Bone marrow smear:
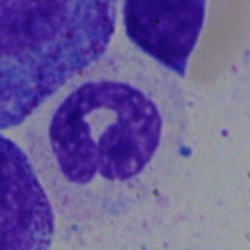

The cell type is polymorphonuclear neutrophil.